Single-cell crop; peripheral blood film:
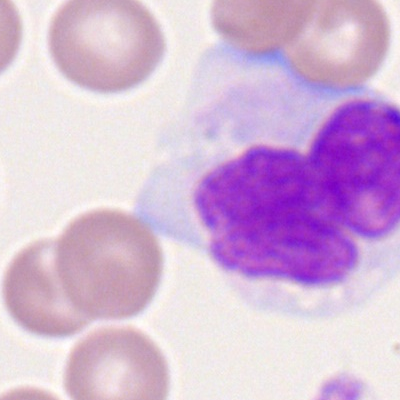{"cell_type": "monocyte"}